Bone marrow aspirate smear.
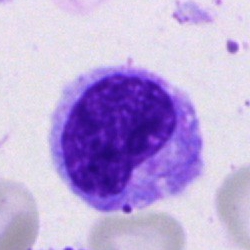

Q: What is shown here?
A: It is a lymphocyte.